Bone marrow aspirate smear; MGG-stained — 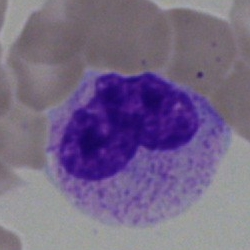
The cell type is metamyelocyte.